Bone marrow aspirate smear — 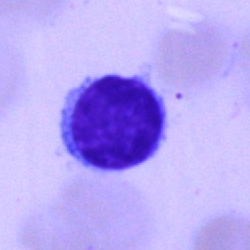 Impression — lymphocyte.